Bone marrow smear · image size 250×250 — 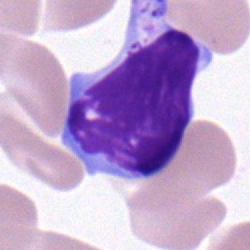 Q: What is the morphological classification of this cell?
A: It is a lymphocyte.